Bone marrow smear. May-Grünwald-Giemsa stain.
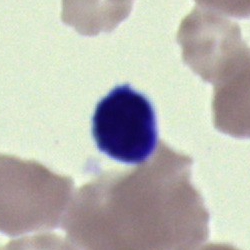

Q: What is shown here?
A: Lymphocyte.